Brightfield, 40× oil-immersion objective. May-Grünwald-Giemsa stain. Bone marrow smear: 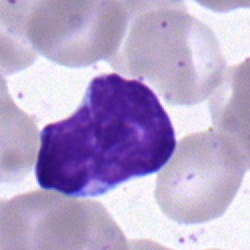

Cell at the center identified as a lymphocyte.